Bone marrow aspirate smear: 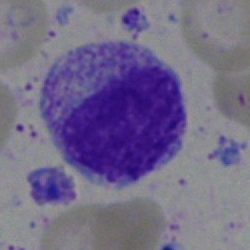
A myelocyte.